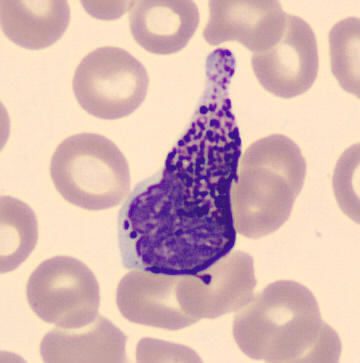
Basophil.
Acquisition: Peripheral blood smear.